Bone marrow smear
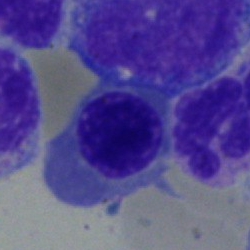 Impression → erythroblast.